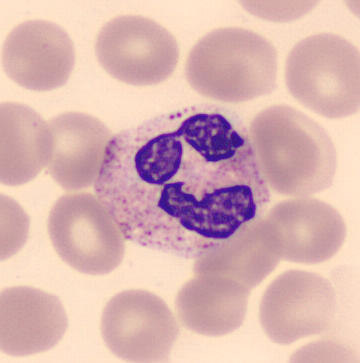

Identified as a segmented neutrophil.
Image: Imaged on a CellaVision DM96 analyser; May Grünwald-Giemsa stain; peripheral blood film.